Single-cell crop; 400×400; peripheral blood film:
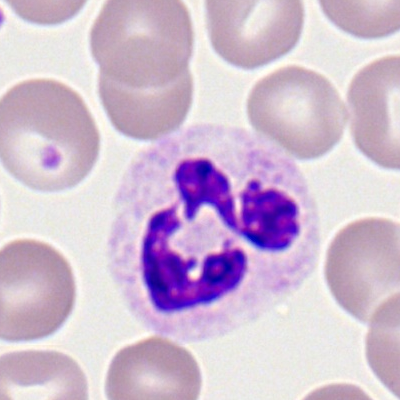Cell at the center identified as a segmented neutrophil.